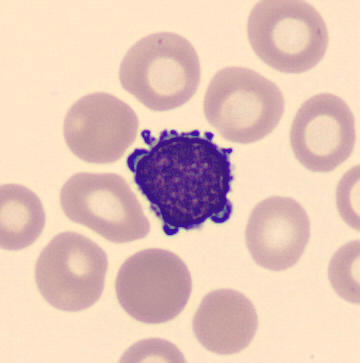

Preparation: Imaged on a CellaVision DM96 analyser; peripheral blood smear.

The cell type is lymphocyte.